Bone marrow smear
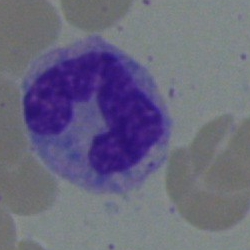Morphological class = monocyte.